Peripheral blood smear; May-Grünwald-Giemsa-stained — 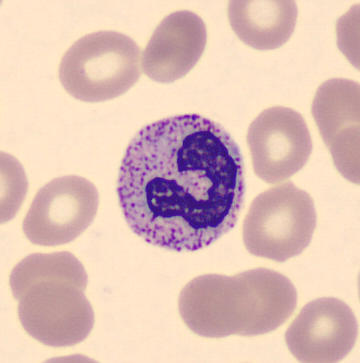 Showing a band neutrophil.